Bone marrow aspirate smear.
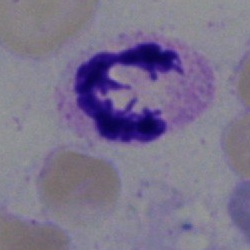 Cell at the center identified as a segmented neutrophil.